Bone marrow smear:
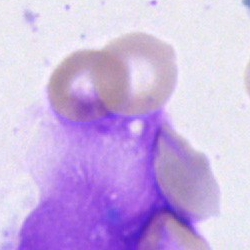
Morphology → artifact.